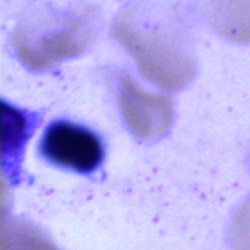Impression → artifact.